Bone marrow smear
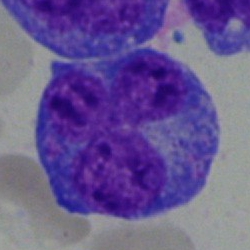The cell is blast.